Cropped around one cell · bone marrow aspirate smear
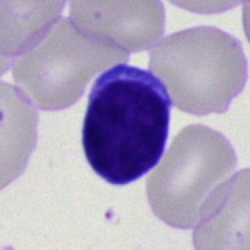The classification is lymphocyte.